Bone marrow smear. Field centered on one cell.
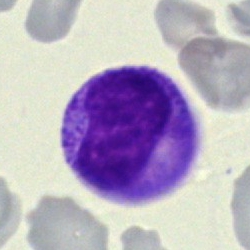 Myelocyte.